Bone marrow aspirate smear.
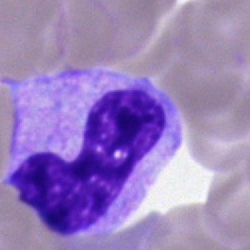

Q: What cell is this?
A: A band-form neutrophil.